Bone marrow aspirate smear; brightfield microscopy, 40× oil immersion; image size 250×250: 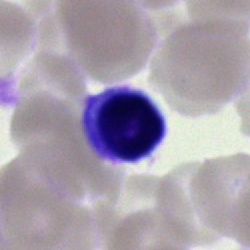Lymphocyte.